Pappenheim-stained · 40× oil immersion · bone marrow aspirate smear: 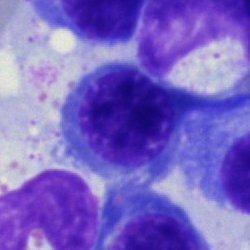
Morphology consistent with a nucleated red cell.